Bone marrow smear
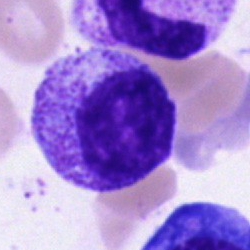 A promyelocyte.